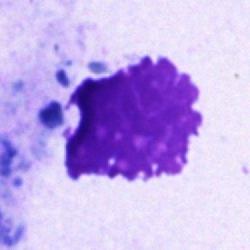The cell shown is an artefact.